Peripheral blood smear · MGG stain · 360×363
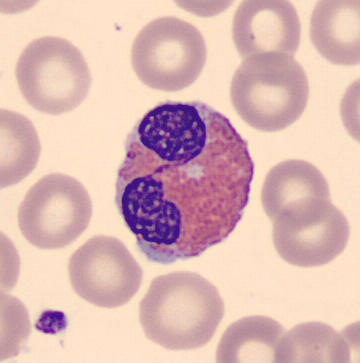Morphological class — eosinophil.